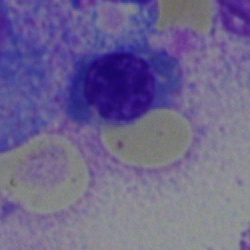Impression → erythroblast.